Bone marrow smear
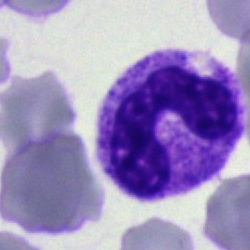
Q: Which cell type is shown here?
A: This is a band-form neutrophil.